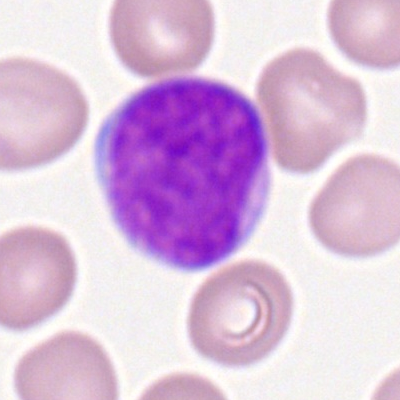

Showing a myeloid blast.